May-Grünwald-Giemsa/Pappenheim stain · cropped around one cell · bone marrow smear — 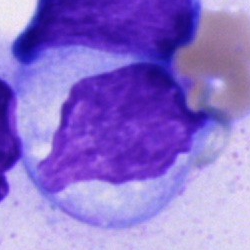
Impression → unidentifiable cell.